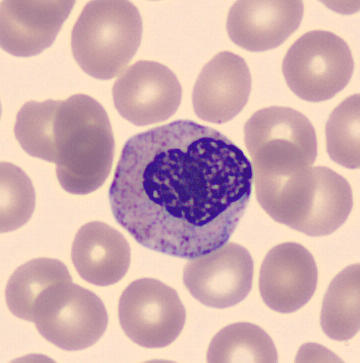Q: What is this?
A: It is a metamyelocyte. Image: Single-cell crop. Peripheral blood smear.